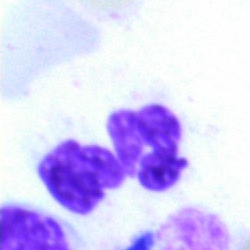 The morphological class is polymorphonuclear neutrophil.